MGG-stained; bone marrow smear:
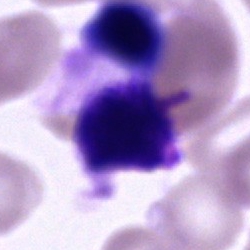 Specimen: bone marrow aspirate smear.
Morphological class: unidentifiable cell.